Brightfield, 100× oil-immersion objective. Peripheral blood film. Image size 400×400.
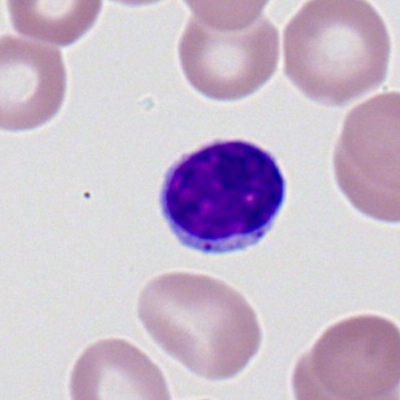Morphological class = typical lymphocyte.